Bone marrow smear; 40× objective, oil immersion; 250 by 250 pixels:
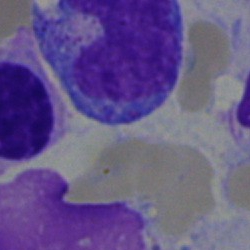Morphological class: blast.